Bone marrow aspirate smear:
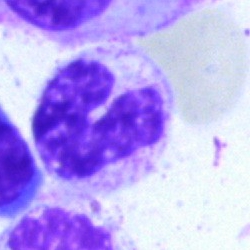
Morphology — neutrophil (band).